250×250 px. 40× objective, oil immersion. Bone marrow aspirate smear — 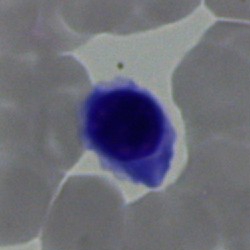
Impression → normoblast.